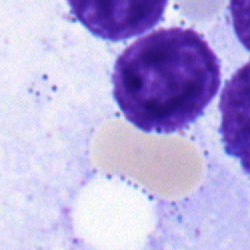
{"cell_type": "lymphocyte", "lineage": "lymphoid"}